Bone marrow smear: 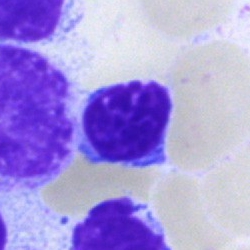
Q: What is the morphological classification of this cell?
A: Lymphocyte.